250 by 250 pixels. Brightfield, 40× oil-immersion objective. Bone marrow smear.
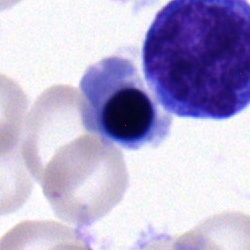
This is a nucleated red blood cell.